Bone marrow aspirate smear. May-Grünwald-Giemsa/Pappenheim stain — 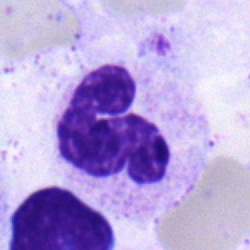Impression → band-form neutrophil.